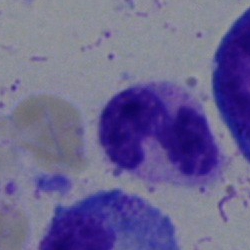Morphology consistent with a polymorphonuclear neutrophil.